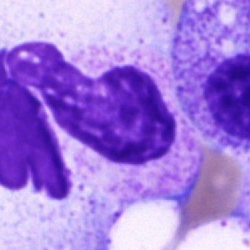
Morphological class: artifact.